Bone marrow aspirate smear
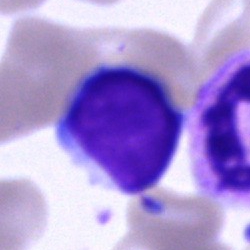Q: Identify the cell.
A: A lymphocyte.